Bone marrow smear · MGG-stained: 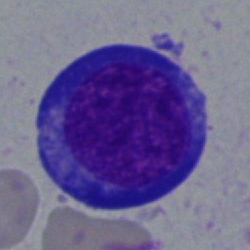 {"cell_type": "erythroblast", "lineage": "erythroid"}